Bone marrow smear. 40× objective, oil immersion. 250×250: 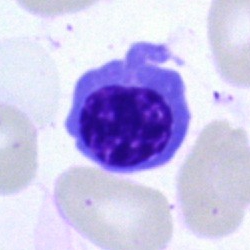
Q: What type of cell is this?
A: A nucleated red cell.